Bone marrow aspirate smear. 40× objective, oil immersion:
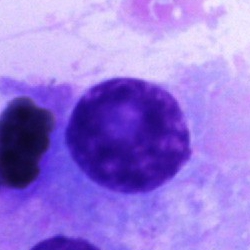 Showing a plasma cell.